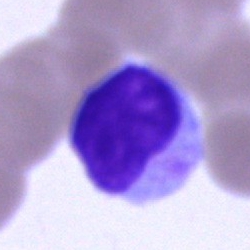
The cell type is lymphocyte.